Bone marrow aspirate smear. 250 by 250 pixels:
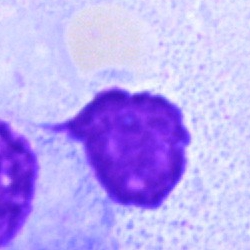 This is an artifact.